Bone marrow aspirate smear: 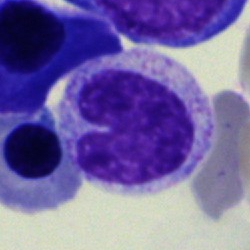Showing a stab cell.